Bone marrow smear; 250 by 250 pixels; 40× oil immersion.
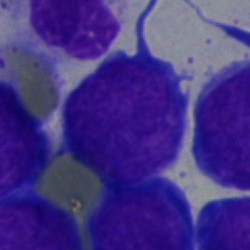{"cell_type": "blast"}